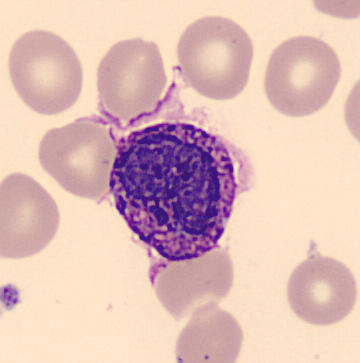 Image size 360×363; peripheral blood film.

Q: What is this?
A: It is a basophilic granulocyte.